Bone marrow aspirate smear; May-Grünwald-Giemsa stain — 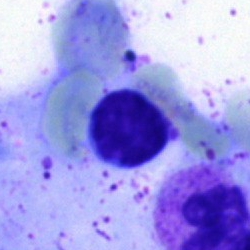 The cell type is artifact.